Bone marrow aspirate smear. 250×250: 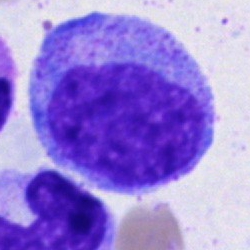
Cell — progranulocyte.